Peripheral blood film: 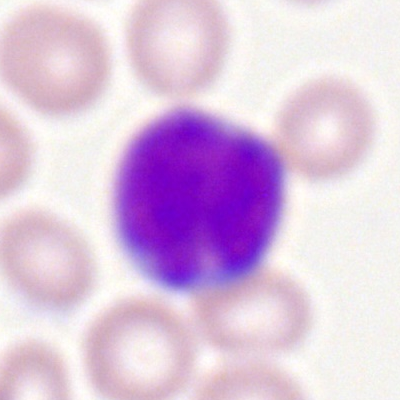 The cell type is myeloblast.